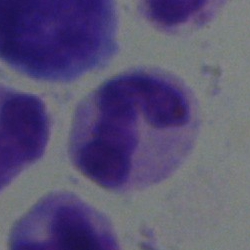Q: Which cell type is shown here?
A: A neutrophil (segmented).